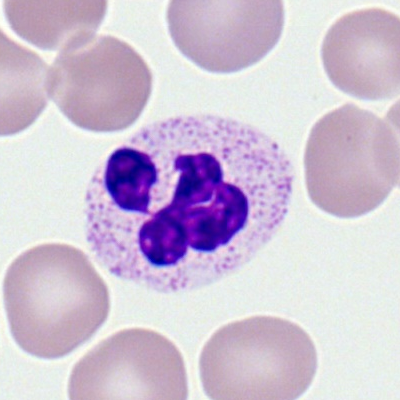 Q: Identify the cell.
A: A neutrophil (segmented).